Bone marrow smear.
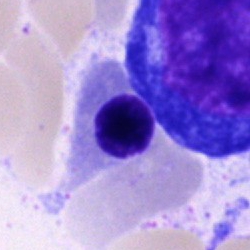
The cell is nucleated red blood cell.